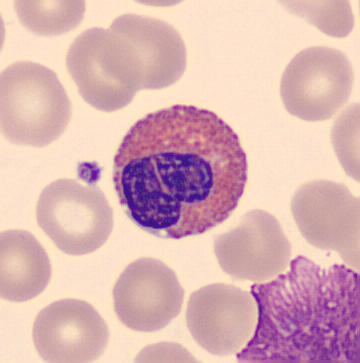
Specimen: peripheral blood smear.
Classification: eosinophil. Preparation: Imaged on a CellaVision DM96 analyser. 360 by 363 pixels.